Bone marrow aspirate smear.
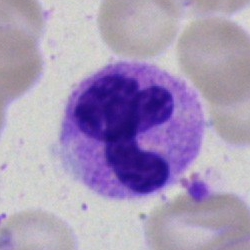

Polymorphonuclear neutrophil.